Peripheral blood film
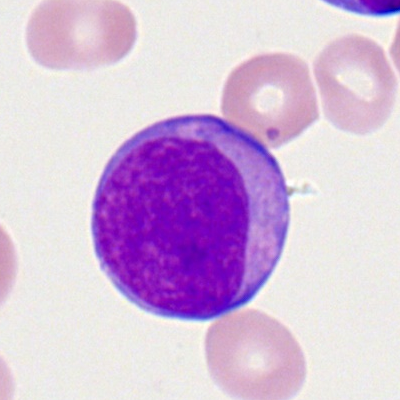

Q: What is shown here?
A: A myeloblast.